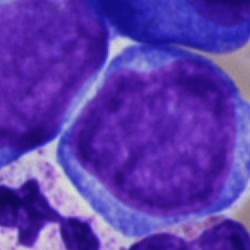

The cell shown is a blast.